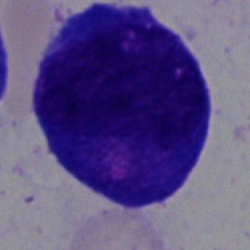 Q: What is the morphological classification of this cell?
A: It is a blast cell.